Bone marrow smear. May-Grünwald-Giemsa stain
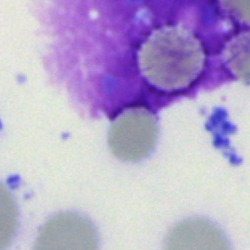
This is an artifact.